Pappenheim-stained; 40× objective, oil immersion; bone marrow smear:
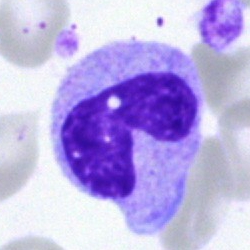 The cell type is band neutrophil.